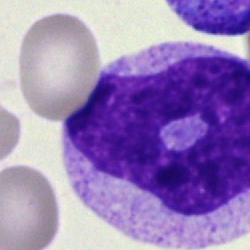
Cell at the center identified as a monocyte.